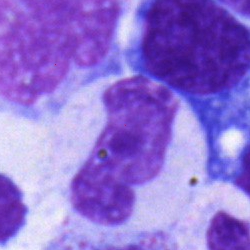

Morphology consistent with a stab cell.